Bone marrow aspirate smear; 250 by 250 pixels; single-cell crop: 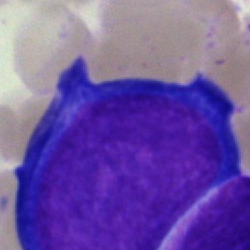

The cell shown is a proerythroblast.